Pappenheim-stained · bone marrow smear — 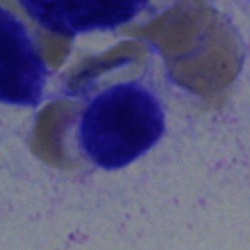

Cell type = lymphocyte.